Bone marrow aspirate smear:
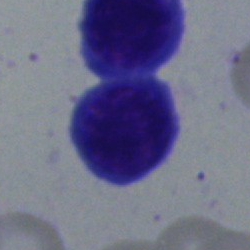

Showing a lymphocyte.